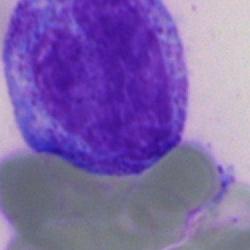A metamyelocyte.